Bone marrow aspirate smear:
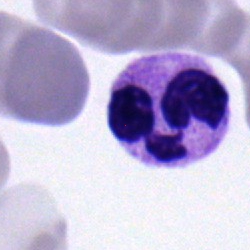 Q: Which cell type is shown here?
A: A polymorphonuclear neutrophil.